40× objective, oil immersion · bone marrow smear — 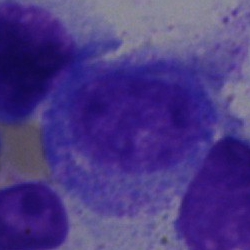
Q: What is the morphological classification of this cell?
A: It is a progranulocyte.